400 by 400 pixels. Field centered on one cell. Peripheral blood smear: 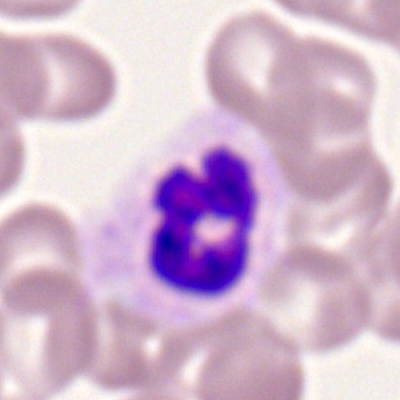 Classification: segmented neutrophil.